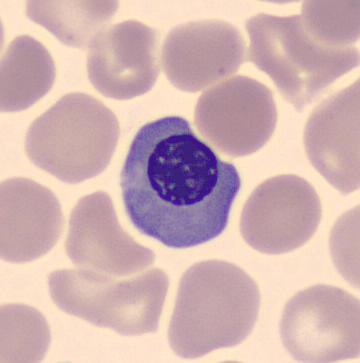

Specimen: peripheral blood smear.
Cell: normoblast.
Lineage: erythroid.